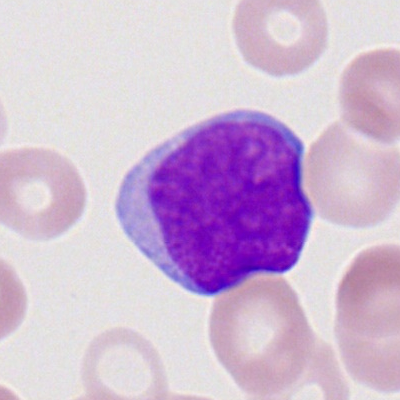Q: What is the morphological classification of this cell?
A: This is a myeloid blast.